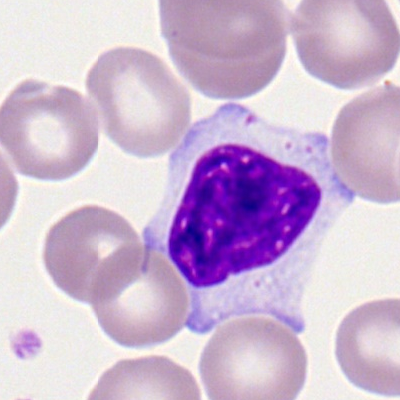 This is a lymphocyte.